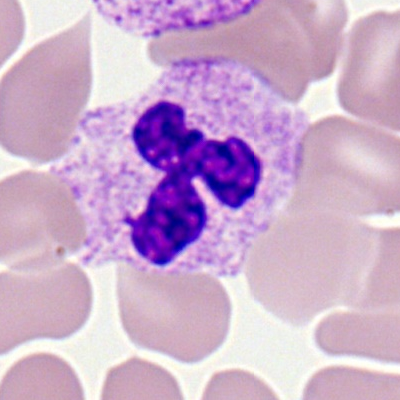 Q: What is the morphological classification of this cell?
A: Neutrophil (segmented).